Field centered on one cell. Bone marrow smear: 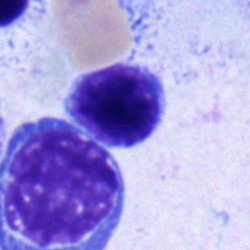Normoblast.